Bone marrow aspirate smear:
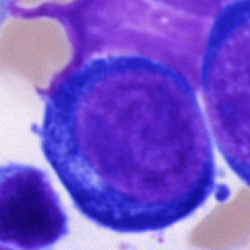Impression — proerythroblast.